Peripheral blood smear — 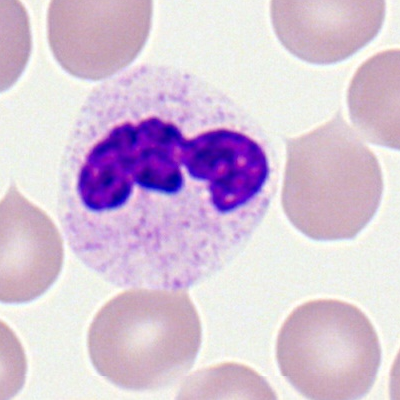

Specimen: peripheral blood film.
Cell: polymorphonuclear neutrophil.
Lineage: myeloid.